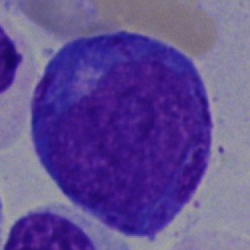 The cell type is progranulocyte.